Bone marrow smear: 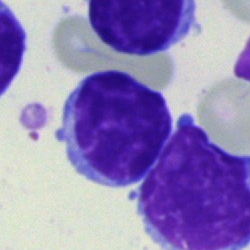 Morphology — lymphocyte.